Bone marrow smear:
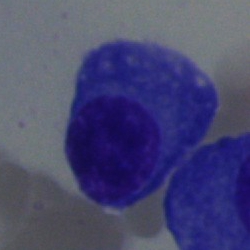 Cell type = plasma cell.